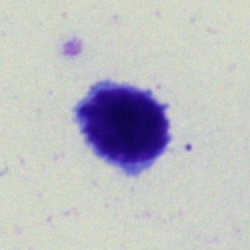 Q: Which cell type is shown here?
A: This is a lymphocyte.